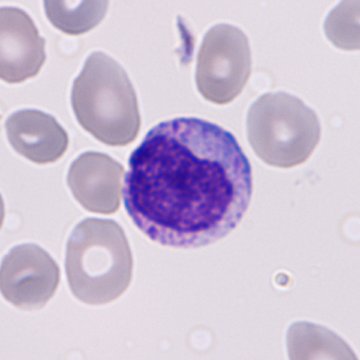 Peripheral blood smear showing an immature granulocyte.